May-Grünwald-Giemsa stain; bone marrow smear.
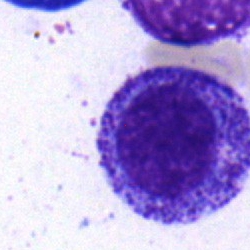
Q: What is shown here?
A: Myelocyte.